Bone marrow smear.
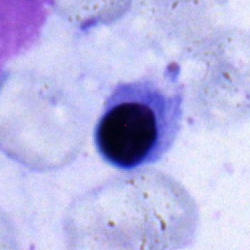Cell type: nucleated red cell.